MGG-stained; 250 by 250 pixels; bone marrow aspirate smear.
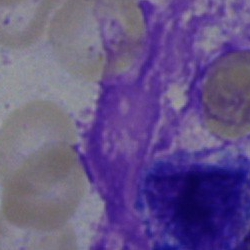 Classification: artifact.